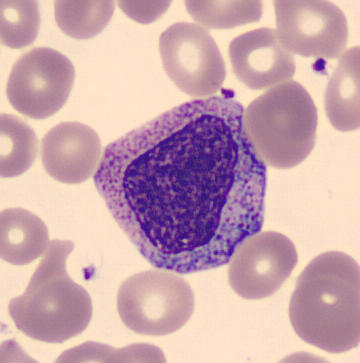 Morphological class: progranulocyte.